40× objective, oil immersion · bone marrow smear · 250×250 px:
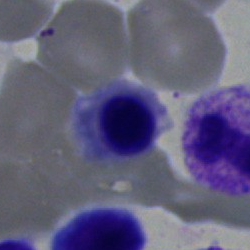Morphology consistent with a normoblast.